Bone marrow smear:
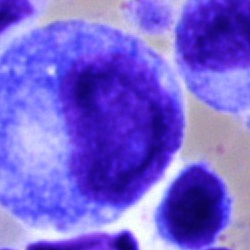 The cell shown is a progranulocyte.